May-Grünwald-Giemsa stain. 250 by 250 pixels. Bone marrow aspirate smear: 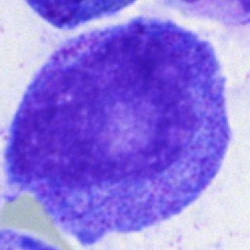 Q: Identify the cell.
A: It is a progranulocyte.